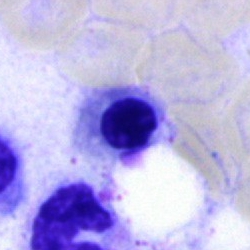
Morphological class = normoblast.